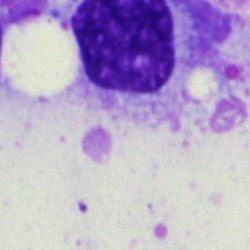
Morphology — artifact.